Bone marrow smear
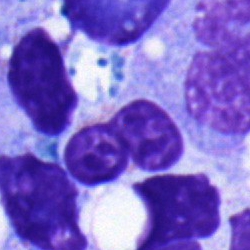

Q: What type of cell is this?
A: Band neutrophil.